Bone marrow aspirate smear.
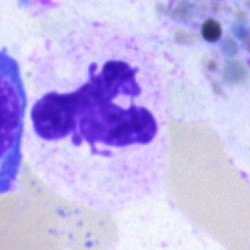Morphology consistent with a polymorphonuclear neutrophil.